Bone marrow aspirate smear.
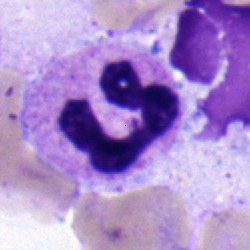 Cell — segmented neutrophil.